May-Grünwald-Giemsa stain · brightfield microscopy, 40× oil immersion · bone marrow smear — 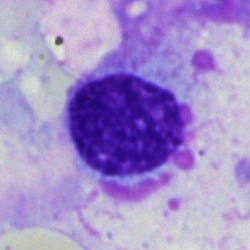Impression → plasma cell.